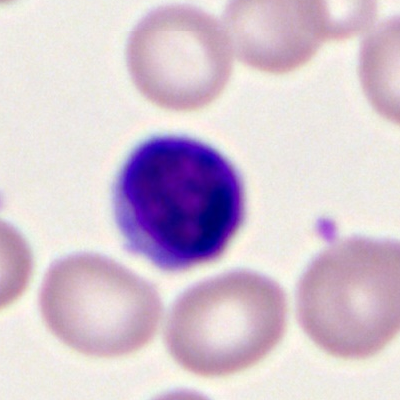 Q: What is the morphological classification of this cell?
A: This is a lymphocyte.